May-Grünwald-Giemsa stain. Bone marrow aspirate smear. Single-cell crop: 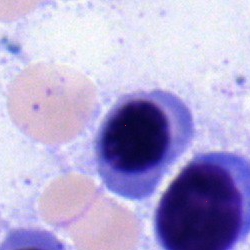

Q: Which cell type is shown here?
A: This is a nucleated red blood cell.